Bone marrow smear:
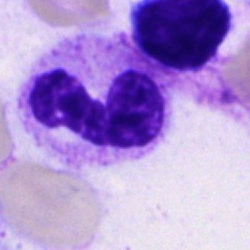 The cell is polymorphonuclear neutrophil.